Peripheral blood film
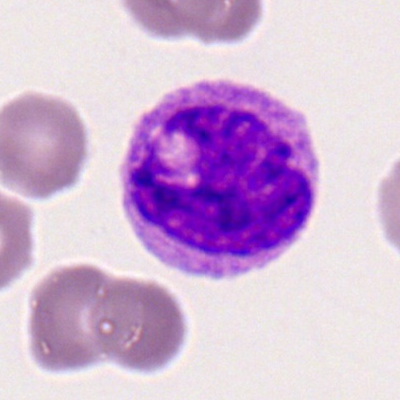

Specimen: peripheral blood film.
Classification: eosinophilic granulocyte.